40× oil immersion. May-Grünwald-Giemsa stain. Bone marrow smear
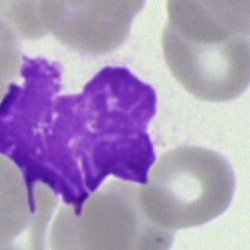The morphological class is artefact.